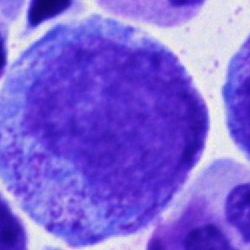
Specimen: bone marrow aspirate smear.
Cell: promyelocyte.
Lineage: myeloid.